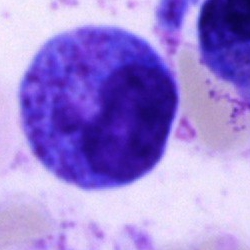Showing a progranulocyte.